Field centered on one cell. Bone marrow aspirate smear. 40× oil immersion.
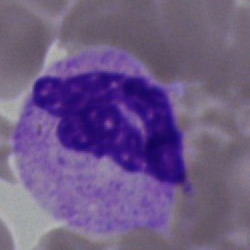 Q: What is shown here?
A: A polymorphonuclear neutrophil.